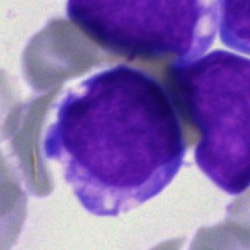Cell type: blast.